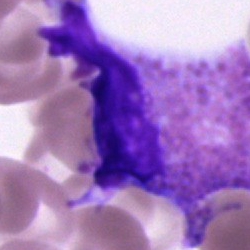 This is an eosinophilic granulocyte.